Bone marrow aspirate smear
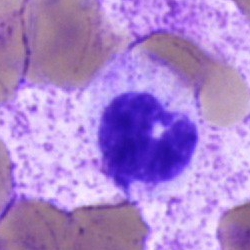
{"cell_type": "polymorphonuclear neutrophil", "lineage": "myeloid"}